Bone marrow aspirate smear: 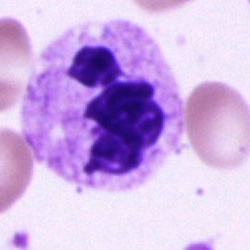

This is a polymorphonuclear neutrophil.